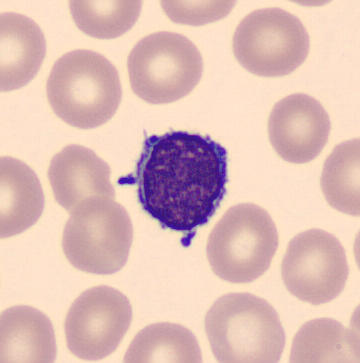
Peripheral blood film; CellaVision DM96 digital cell image. Q: Which cell type is shown here?
A: This is a lymphocyte.